Brightfield, 40× oil-immersion objective · bone marrow aspirate smear · MGG-stained.
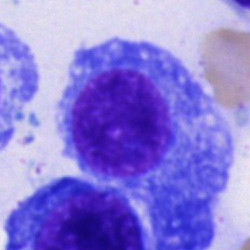 Cell = plasmacyte.